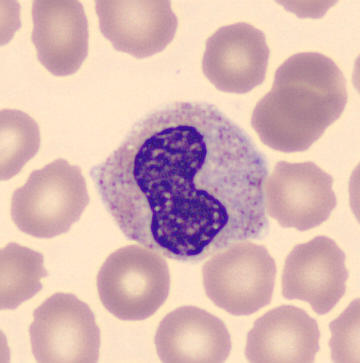Morphological class = metamyelocyte.